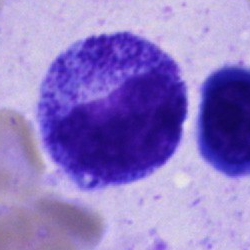
Cell at the center identified as a promyelocyte.